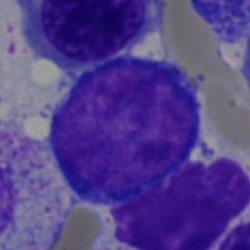
Classification = proerythroblast.